40× oil immersion; image size 250×250; bone marrow aspirate smear.
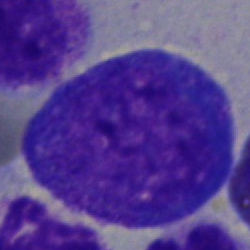 The classification is promyelocyte.